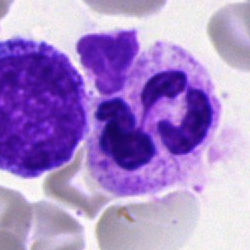The cell shown is a segmented neutrophil.